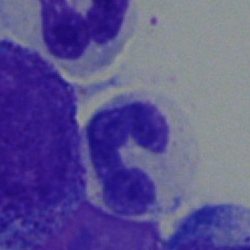Showing a stab cell.